Field centered on one cell. Peripheral blood smear — 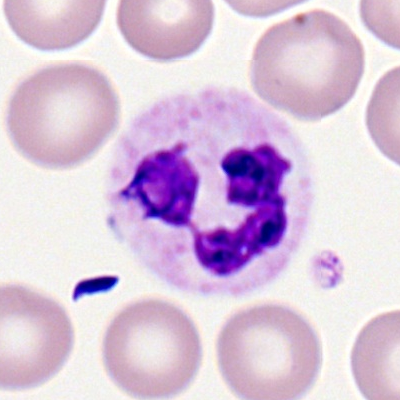

This is a polymorphonuclear neutrophil.